Bone marrow aspirate smear:
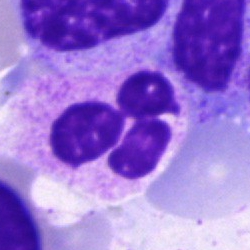

Morphology → polymorphonuclear neutrophil.